40× objective, oil immersion · bone marrow smear.
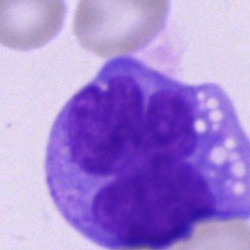
Monocyte.